40× oil immersion; May-Grünwald-Giemsa/Pappenheim stain; bone marrow aspirate smear
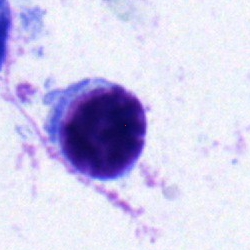Specimen: bone marrow aspirate smear.
Cell type: lymphocyte.